Bone marrow aspirate smear — 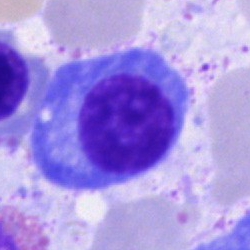

Morphology — plasmacyte.